Peripheral blood smear.
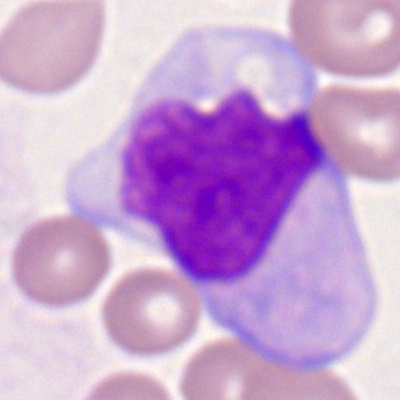

Morphological class — monocyte.